Bone marrow aspirate smear.
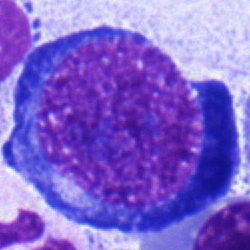
This is a pronormoblast.